Peripheral blood smear:
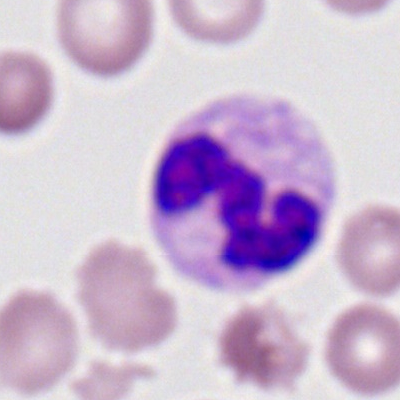 A segmented neutrophil.